Brightfield, 40× oil-immersion objective · bone marrow smear
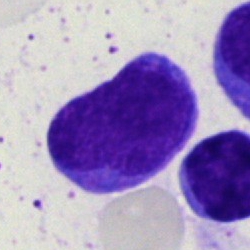
The classification is blast.